Bone marrow smear; brightfield, 40× oil-immersion objective
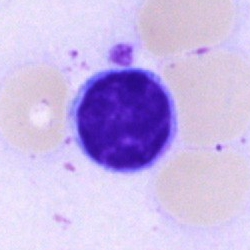

Cell — lymphocyte.